Brightfield microscopy, 40× oil immersion; May-Grünwald-Giemsa/Pappenheim stain; bone marrow aspirate smear — 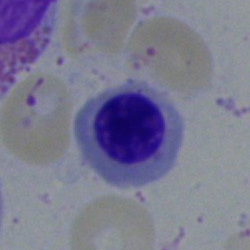

Specimen: bone marrow aspirate smear.
Cell type: nucleated red blood cell.